Bone marrow aspirate smear; 40× objective, oil immersion: 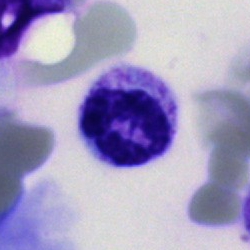

This is a segmented neutrophil.